Bone marrow aspirate smear.
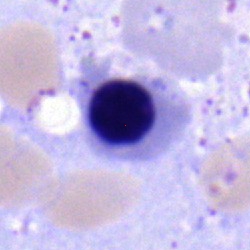

Cell = erythroblast.